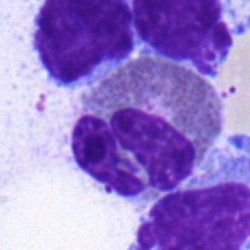Specimen: bone marrow aspirate smear.
Cell: eosinophilic granulocyte.